Bone marrow smear — 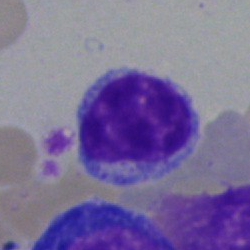

Morphology consistent with a lymphocyte.